Bone marrow smear; 40× objective, oil immersion: 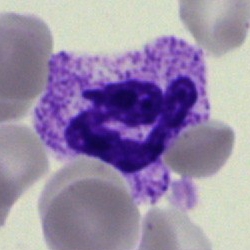
Impression → segmented neutrophil.